Bone marrow smear. MGG-stained. 250×250 px: 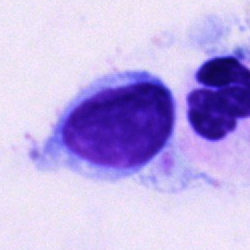Showing a lymphocyte.